Bone marrow aspirate smear · May-Grünwald-Giemsa/Pappenheim stain · brightfield, 40× oil-immersion objective.
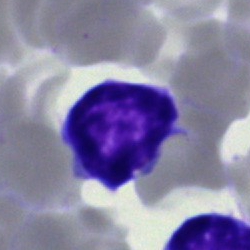Q: Which cell type is shown here?
A: It is a lymphocyte.